Bone marrow smear
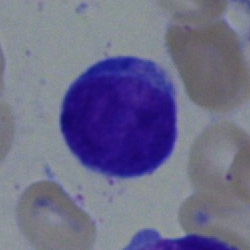Impression — blast.